Bone marrow aspirate smear; 250×250
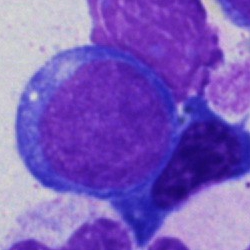

Q: What type of cell is this?
A: A pronormoblast.